Bone marrow smear — 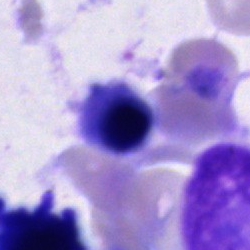 Impression — unidentifiable cell.